Field centered on one cell; bone marrow aspirate smear — 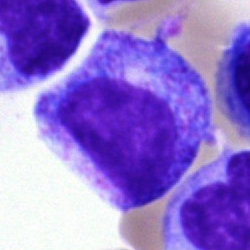
Morphology → progranulocyte.